Romanowsky stain · peripheral blood film
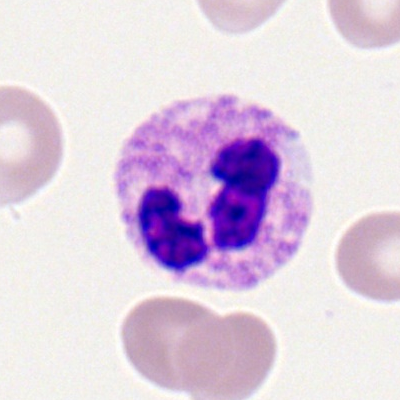

A polymorphonuclear neutrophil.